Bone marrow aspirate smear · 250×250:
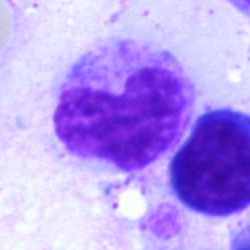 Morphological class: metamyelocyte.